Bone marrow smear: 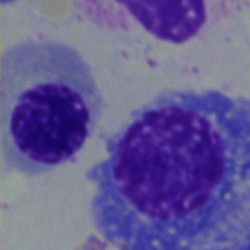

Q: Identify the cell.
A: A normoblast.